40× objective, oil immersion; field centered on one cell; bone marrow aspirate smear
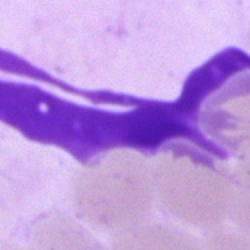
An artifact.